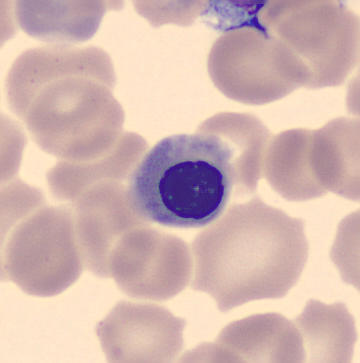
{"cell_type": "erythroblast", "lineage": "erythroid"}

Preparation: Peripheral blood smear.